Bone marrow aspirate smear: 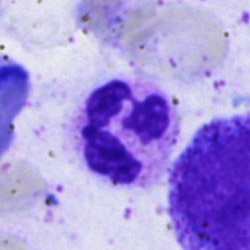 Morphology consistent with a neutrophil (segmented).